Pappenheim-stained. 40× objective, oil immersion. Bone marrow aspirate smear: 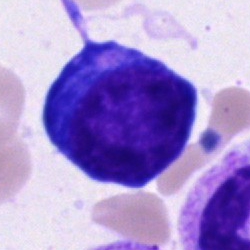
The classification is proerythroblast.